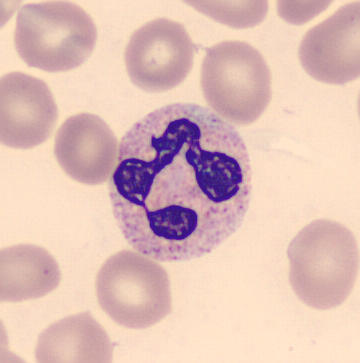Morphology → segmented neutrophil.